Cropped around one cell. May-Grünwald-Giemsa stain. Bone marrow smear
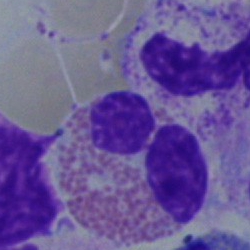

Q: What is shown here?
A: It is an eosinophil.